Bone marrow aspirate smear:
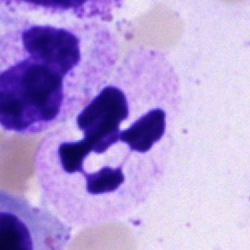Morphology — segmented neutrophil.